Bone marrow aspirate smear. Image size 250×250.
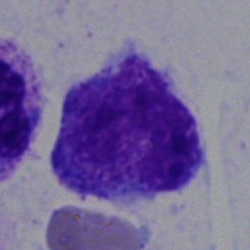
The cell shown is a lymphocyte.